Cell of interest centered in the field · bone marrow aspirate smear:
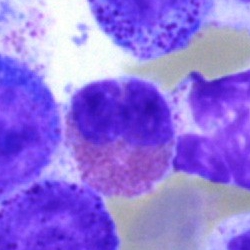Morphological class = eosinophilic granulocyte.